Bone marrow smear.
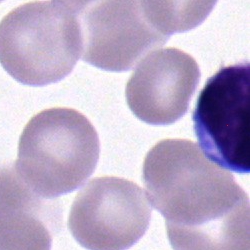
Cell at the center identified as a lymphocyte.